Bone marrow smear: 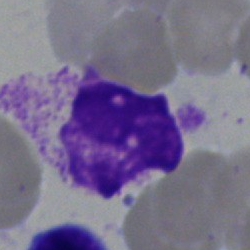 {"cell_type": "artifact"}